Bone marrow smear; 250 by 250 pixels; 40× oil immersion: 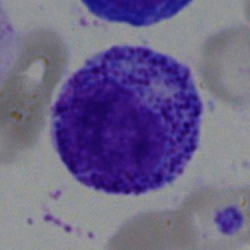
The classification is progranulocyte.